MGG-stained · single-cell crop · bone marrow smear
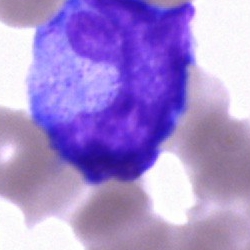 A monocyte.